Bone marrow aspirate smear: 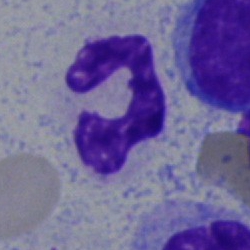

Cell at the center identified as a segmented neutrophil.